Bone marrow aspirate smear — 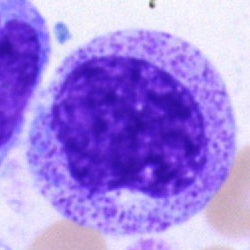 {"cell_type": "myelocyte", "lineage": "myeloid"}